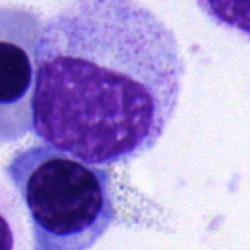 Bone marrow smear showing a metamyelocyte.